Bone marrow aspirate smear. Cell of interest centered in the field — 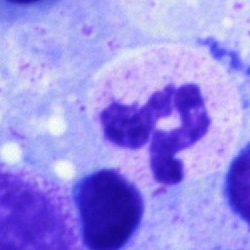Specimen: bone marrow aspirate smear.
Cell: segmented neutrophil.
Lineage: myeloid.